Bone marrow smear; image size 250×250 — 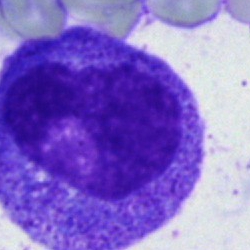Q: Which cell type is shown here?
A: This is a promyelocyte.